Bone marrow smear: 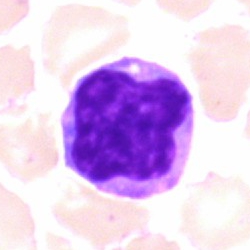
{"cell_type": "lymphocyte", "lineage": "lymphoid"}